Peripheral blood film — 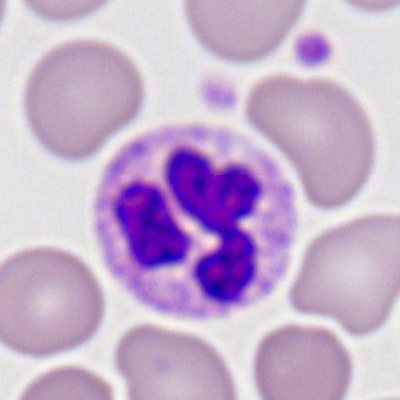Polymorphonuclear neutrophil.